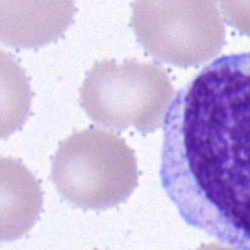 Impression → myelocyte.